Bone marrow aspirate smear. 40× objective, oil immersion — 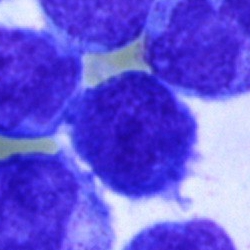
Cell type — blast cell.